Bone marrow aspirate smear:
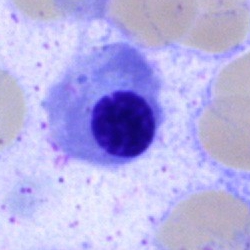

Morphology consistent with a nucleated red cell.